40× objective, oil immersion; bone marrow aspirate smear: 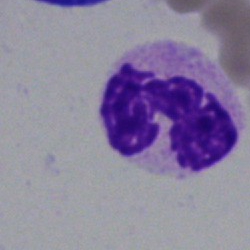

Q: Which cell type is shown here?
A: This is a segmented neutrophil.